Peripheral blood film.
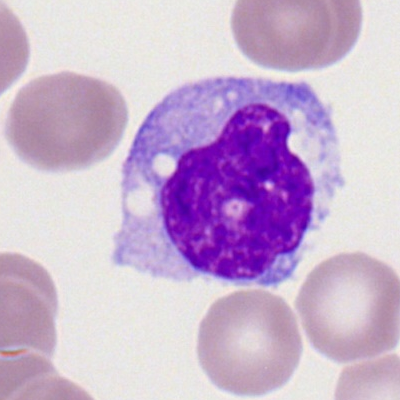Q: What is shown here?
A: A monocyte.